Bone marrow aspirate smear
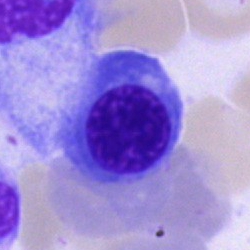

Specimen: bone marrow smear.
Cell type: nucleated red cell.